Bone marrow smear · MGG-stained
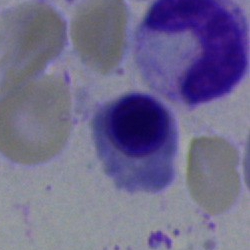
Q: What cell is this?
A: It is an erythroblast.